Bone marrow smear — 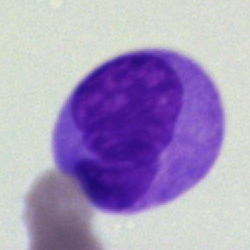

The cell shown is a blast.